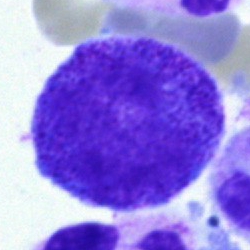
The morphological class is progranulocyte.